Bone marrow smear; Pappenheim-stained — 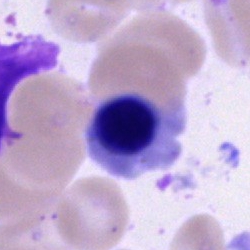

Morphology → nucleated red blood cell.